Brightfield, 40× oil-immersion objective · bone marrow aspirate smear · single-cell crop — 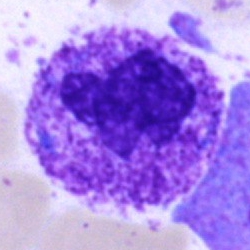

Classification: polymorphonuclear neutrophil.